40× oil immersion. Bone marrow aspirate smear:
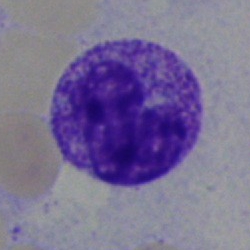
Metamyelocyte.